Cropped around one cell · bone marrow smear: 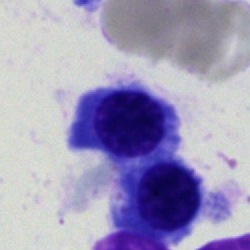
Specimen: bone marrow smear.
Morphological class: nucleated red blood cell.
Lineage: erythroid.